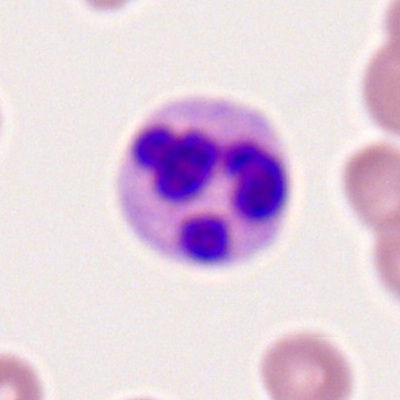The cell is neutrophil (segmented).